Bone marrow smear; field centered on one cell; 250 by 250 pixels.
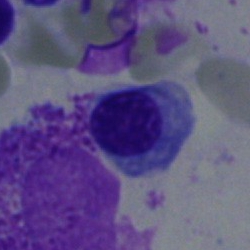The cell is erythroblast.